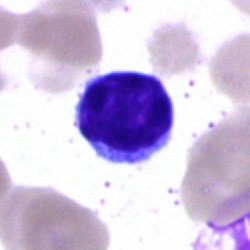 Q: What type of cell is this?
A: A lymphocyte.